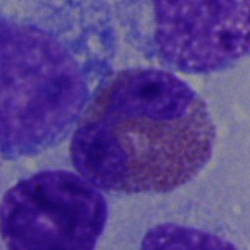 Cell type: eosinophil.